Bone marrow aspirate smear: 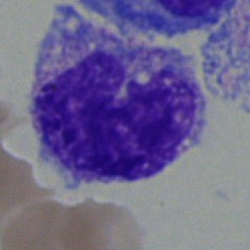

Q: Which cell type is shown here?
A: A monocyte.